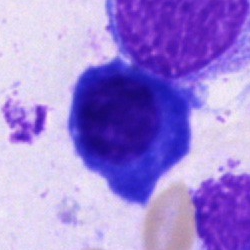 Q: What cell is this?
A: This is a plasma cell.